Bone marrow smear. Field centered on one cell
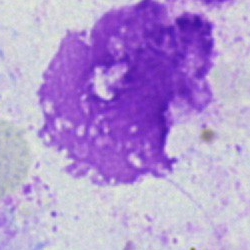
Q: What is shown here?
A: This is an artefact.